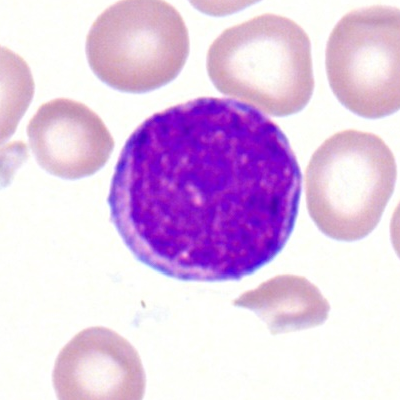

Q: What type of cell is this?
A: This is a myeloid blast.